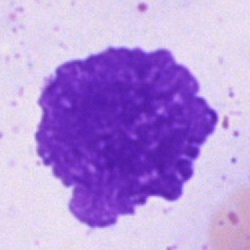 This is an artefact.